Bone marrow aspirate smear
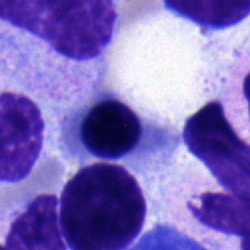

Cell type — nucleated red cell.